Bone marrow smear — 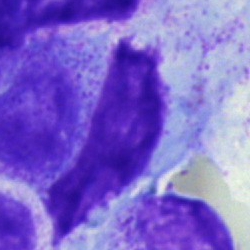

Q: What is shown here?
A: It is an artefact.